Bone marrow smear.
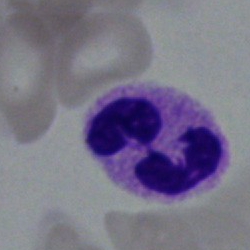
Cell at the center identified as a neutrophil (segmented).